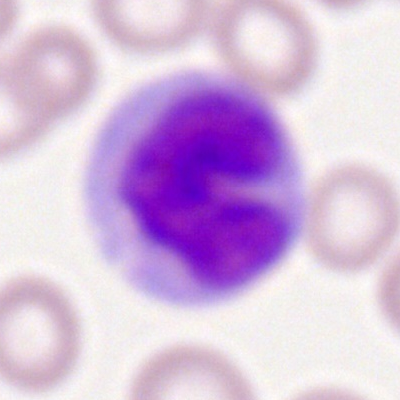 Q: What cell is this?
A: Monocyte.